Bone marrow aspirate smear.
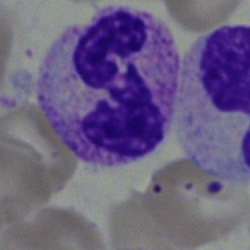

The cell shown is a segmented neutrophil.